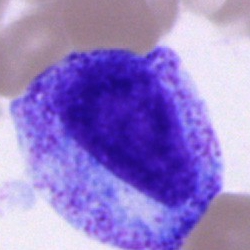

A promyelocyte on a bone marrow smear.